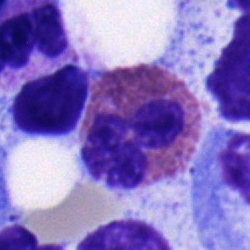

The cell type is eosinophil.